Bone marrow aspirate smear
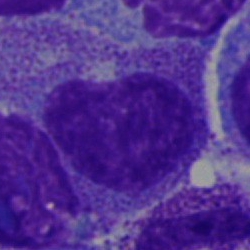

{"cell_type": "myelocyte", "lineage": "myeloid"}